Bone marrow smear. Field centered on one cell.
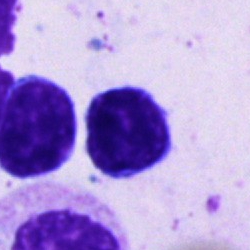 Showing a plasma cell.